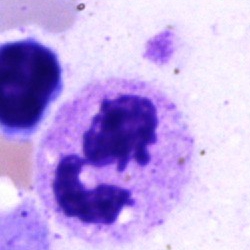Specimen: bone marrow aspirate smear.
Classification: segmented neutrophil.
Lineage: myeloid.